Bone marrow aspirate smear · May-Grünwald-Giemsa stain: 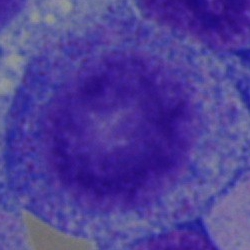The cell is promyelocyte.